Bone marrow smear:
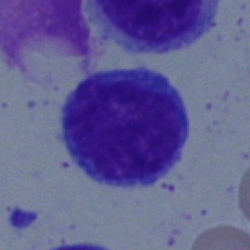 Morphology consistent with a blast cell.